Pappenheim-stained; bone marrow smear — 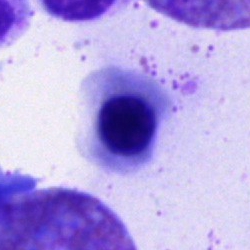 Specimen: bone marrow smear.
Cell type: nucleated red blood cell.
Lineage: erythroid.